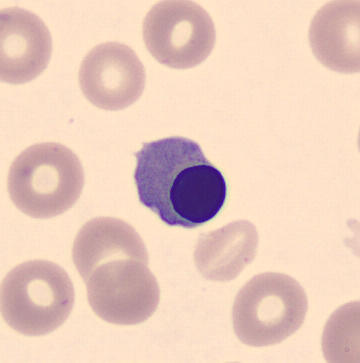Morphology consistent with a nucleated red blood cell.

Peripheral blood smear; May Grünwald-Giemsa stain.